40× objective, oil immersion; bone marrow smear:
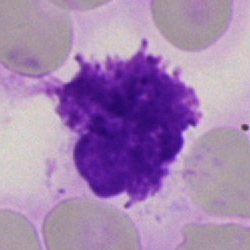
{"cell_type": "artifact"}